Bone marrow smear
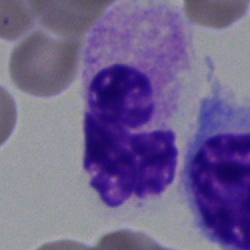
Specimen: bone marrow smear.
Classification: polymorphonuclear neutrophil.